Bone marrow aspirate smear; cropped around one cell:
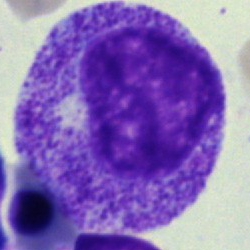
Morphological class = promyelocyte.